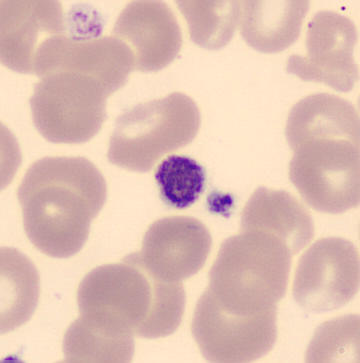
Preparation: Peripheral blood film.

Identified as a platelet (thrombocyte).